Bone marrow aspirate smear. Brightfield microscopy, 40× oil immersion: 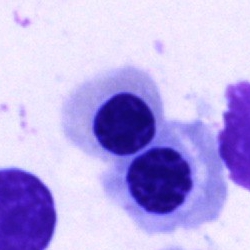 Cell at the center identified as a normoblast.